Pappenheim-stained; bone marrow aspirate smear
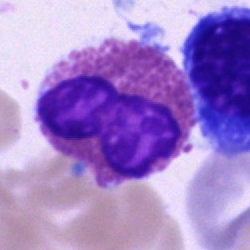 Cell type — eosinophil.